Bone marrow smear:
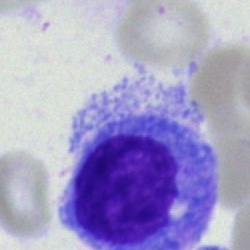
Showing a monocyte.